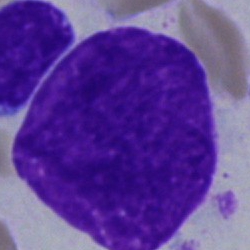
Specimen: bone marrow aspirate smear.
Cell: artefact.